Bone marrow smear · cropped around one cell
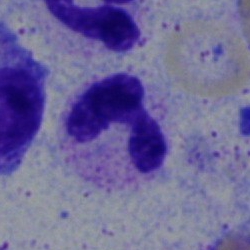This is a segmented neutrophil.